Peripheral blood film; single-cell crop: 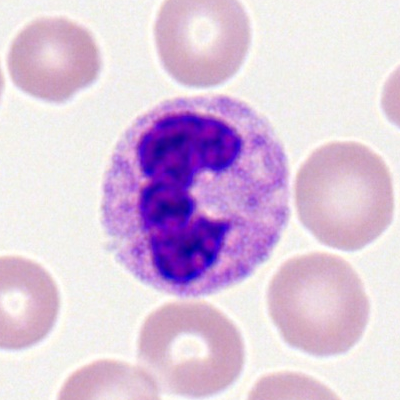

The cell shown is a neutrophil (segmented).